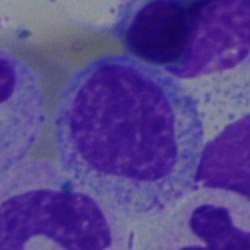 Morphology — myelocyte.